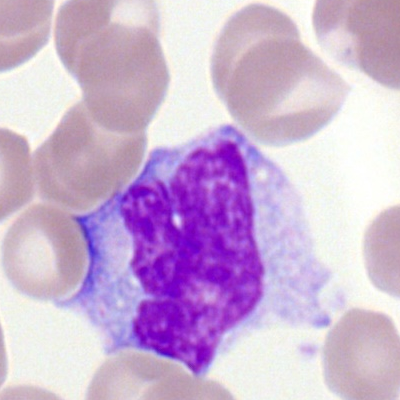

Q: What type of cell is this?
A: A monocyte.